Bone marrow aspirate smear.
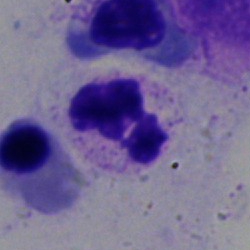The morphological class is segmented neutrophil.